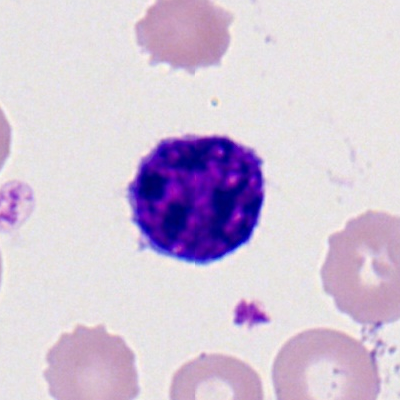

This is a lymphocyte.